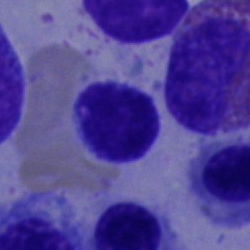

Lymphocyte.